Bone marrow smear; image size 250×250; Pappenheim-stained
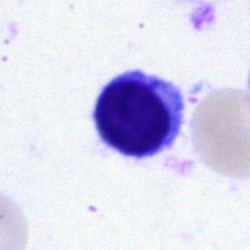

Classification: lymphocyte.